Bone marrow smear:
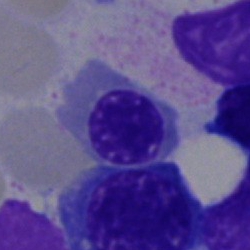
Morphological class — normoblast.